Bone marrow aspirate smear: 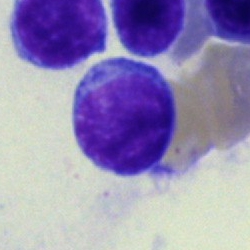
The morphological class is lymphocyte.